Peripheral blood smear: 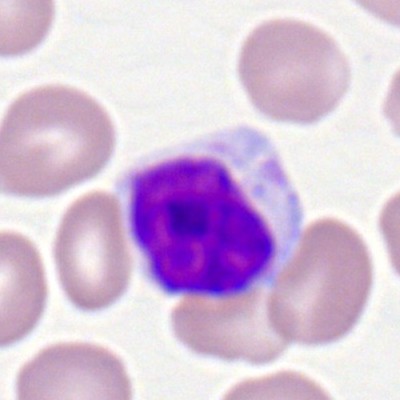
Specimen: peripheral blood film.
Cell type: lymphocyte.
Lineage: lymphoid.